Bone marrow aspirate smear: 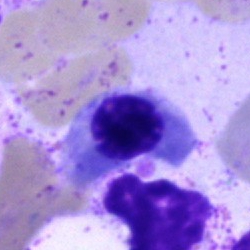

Showing a nucleated red blood cell.